Bone marrow smear — 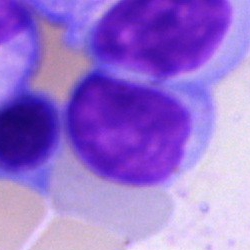Showing a lymphocyte.